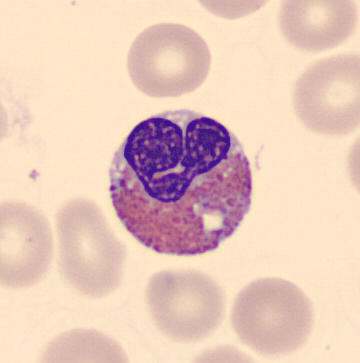 Morphology consistent with an eosinophil.
Imaged on a CellaVision DM96 analyser; peripheral blood film; cropped around one cell.